Bone marrow smear · May-Grünwald-Giemsa/Pappenheim stain: 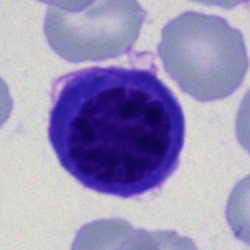 Q: What cell is this?
A: It is a nucleated red blood cell.